360×363. Peripheral blood film. MGG-stained: 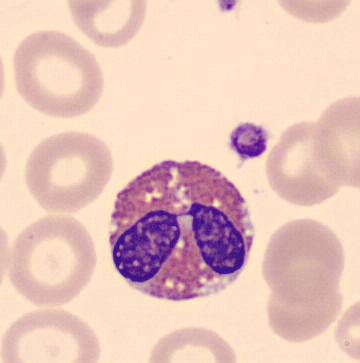Classification = eosinophil.